Bone marrow smear
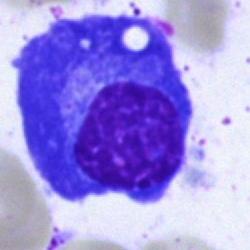 Q: Which cell type is shown here?
A: It is a plasma cell.